Bone marrow aspirate smear
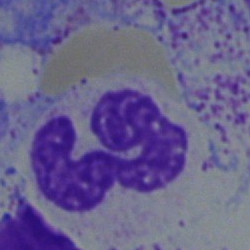

Morphological class = neutrophil (segmented).